Bone marrow aspirate smear: 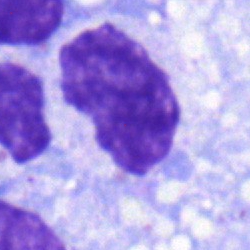
{"cell_type": "metamyelocyte", "lineage": "myeloid"}